Bone marrow aspirate smear
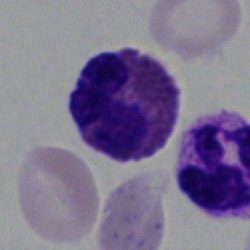
Classification — eosinophil.